250×250 px; bone marrow aspirate smear.
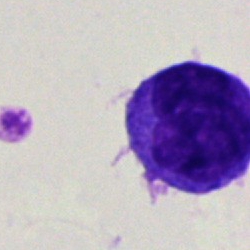
The classification is blast cell.